Bone marrow aspirate smear
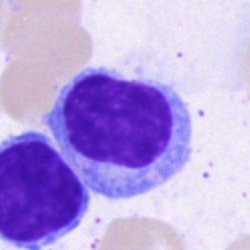
Impression → lymphocyte.